Brightfield microscopy, 40× oil immersion; bone marrow smear; 250×250 px:
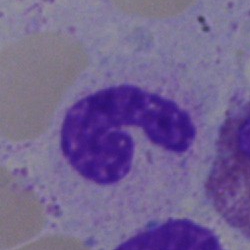

Morphology — polymorphonuclear neutrophil.